Field centered on one cell. May-Grünwald-Giemsa stain. Bone marrow smear:
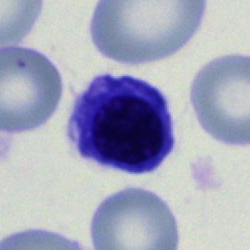
Specimen: bone marrow smear.
Morphological class: erythroblast.